Bone marrow smear; May-Grünwald-Giemsa/Pappenheim stain.
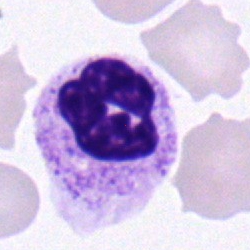Q: What is the morphological classification of this cell?
A: Neutrophil (segmented).